Peripheral blood smear
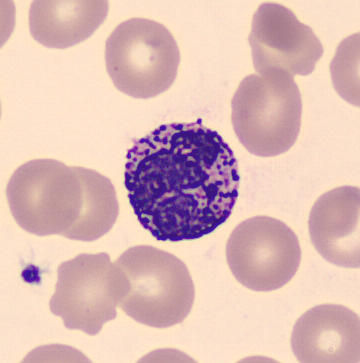 A basophil.